May-Grünwald-Giemsa stain; bone marrow smear:
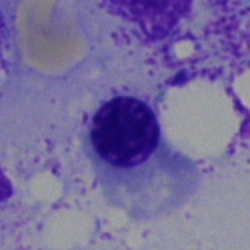

{"cell_type": "normoblast", "lineage": "erythroid"}